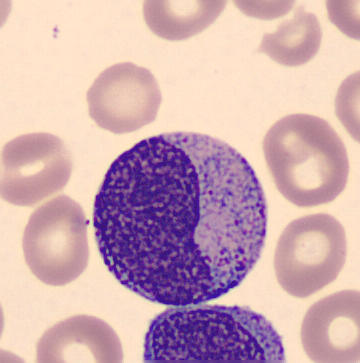 Morphology → promyelocyte.